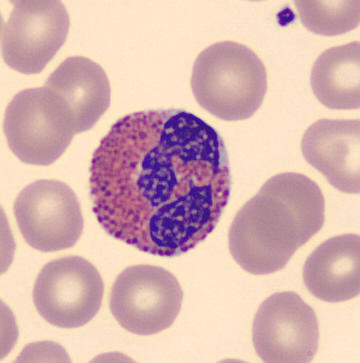

The morphological class is eosinophilic granulocyte.

Image size 360×363; automated cell imaging (CellaVision DM96); peripheral blood smear.